Field centered on one cell; bone marrow smear — 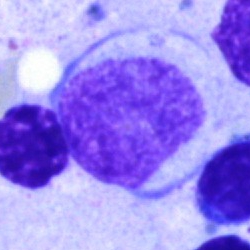 The cell type is unidentifiable cell.